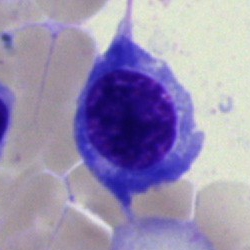
The cell shown is an erythroblast.